Cropped around one cell. 40× oil immersion. Bone marrow smear
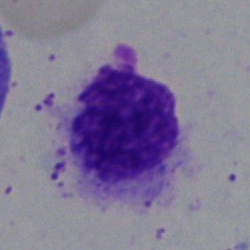 Artefact.